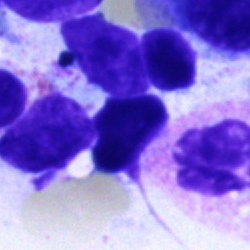
Specimen: bone marrow aspirate smear.
Morphological class: artifact.